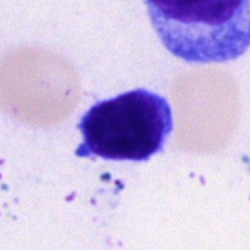

A lymphocyte.